Bone marrow smear; Pappenheim-stained.
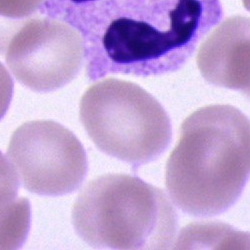

Cell at the center identified as a neutrophil (segmented).